Bone marrow aspirate smear.
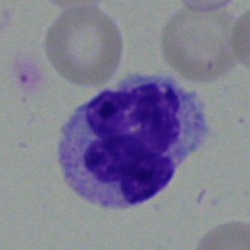This is a neutrophil (segmented).